Bone marrow smear:
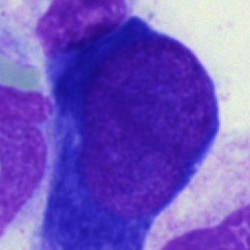
The cell is proerythroblast.